Bone marrow aspirate smear.
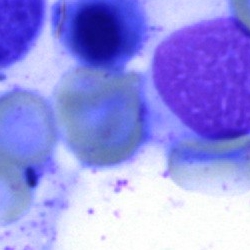

Cell at the center identified as an artefact.